Brightfield, 40× oil-immersion objective. Bone marrow aspirate smear.
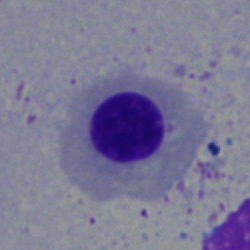Specimen: bone marrow smear.
Cell: nucleated red cell.
Lineage: erythroid.